Bone marrow smear; 40× objective, oil immersion: 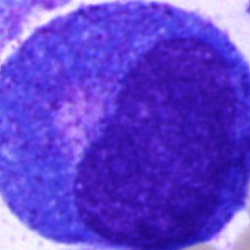

Showing a progranulocyte.